Bone marrow aspirate smear · May-Grünwald-Giemsa stain · 250×250 px — 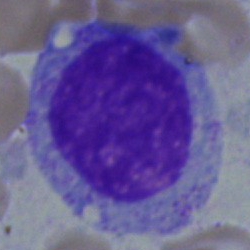

Specimen: bone marrow aspirate smear.
Classification: myelocyte.